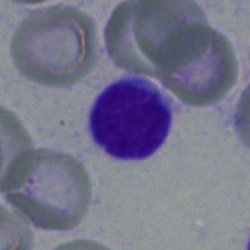

Cell type: lymphocyte.